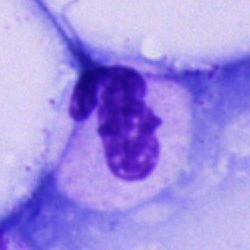

Classification — polymorphonuclear neutrophil.